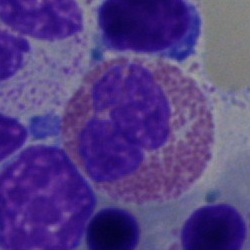 Q: What is shown here?
A: It is an eosinophil.